Image size 250×250 · bone marrow smear
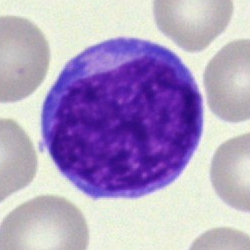 This is a blast cell.